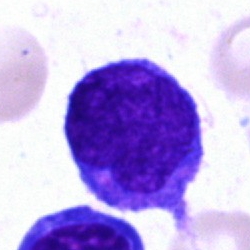Q: What is shown here?
A: A blast.